MGG-stained · bone marrow smear — 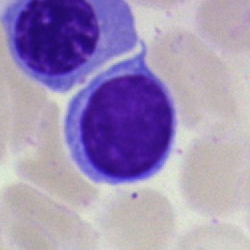
Classification: lymphocyte.